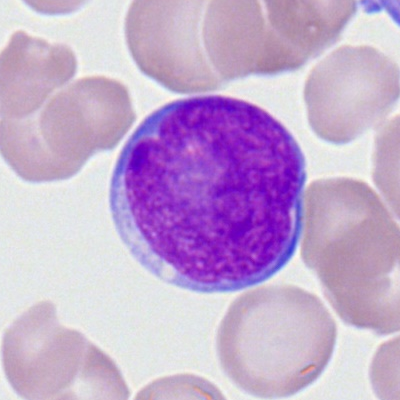
Myeloid blast.